Field centered on one cell; image size 250×250; bone marrow smear:
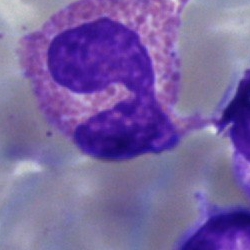

Cell at the center identified as an eosinophilic granulocyte.